Bone marrow smear: 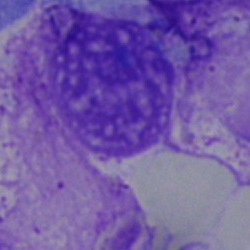Cell at the center identified as an artifact.